Bone marrow smear — 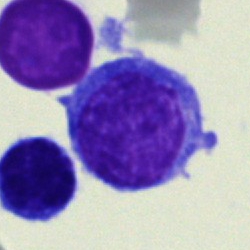
Cell — blast.